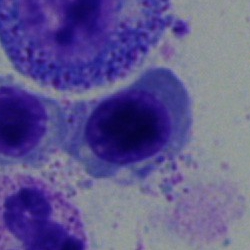
Q: What type of cell is this?
A: It is an erythroblast.